Field centered on one cell; bone marrow aspirate smear.
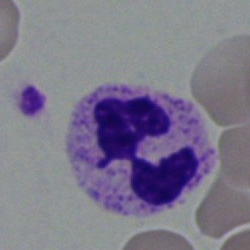
Cell type: neutrophil (segmented).